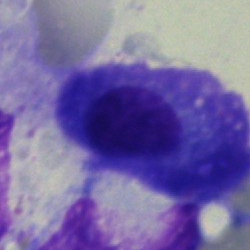 Bone marrow aspirate smear, cell at the center — plasma cell.